Bone marrow aspirate smear
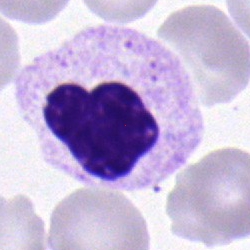
Cell at the center identified as a segmented neutrophil.